250 by 250 pixels; bone marrow aspirate smear: 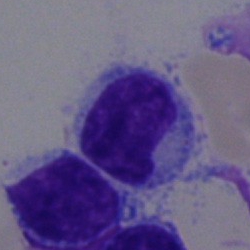

Q: What is shown here?
A: Lymphocyte.